Peripheral blood film · image size 400×400 · single-cell crop: 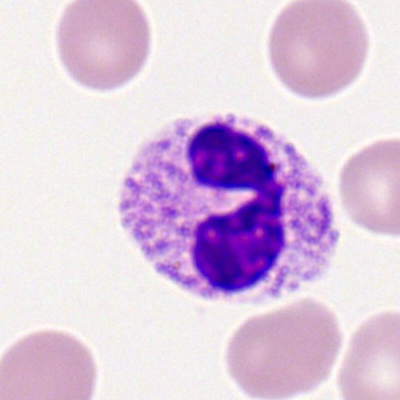Q: What is the morphological classification of this cell?
A: It is a polymorphonuclear neutrophil.